40× objective, oil immersion; bone marrow aspirate smear; cell of interest centered in the field — 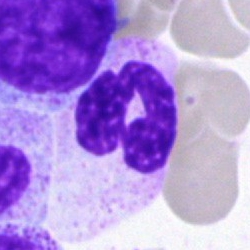 Morphology — polymorphonuclear neutrophil.